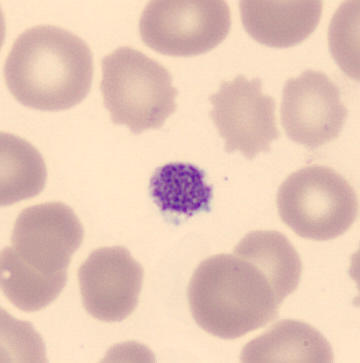The morphological class is thrombocyte.